Bone marrow aspirate smear:
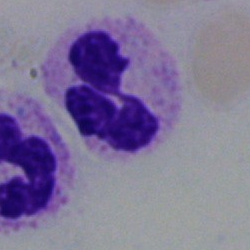{"cell_type": "neutrophil (segmented)", "lineage": "myeloid"}